May-Grünwald-Giemsa/Pappenheim stain; image size 250×250; bone marrow aspirate smear:
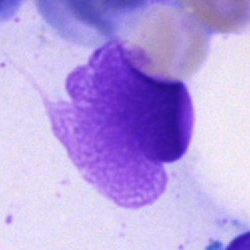Morphology consistent with an artefact.